Bone marrow aspirate smear
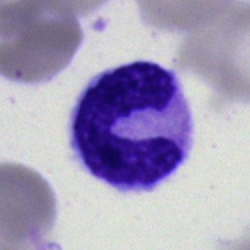 {"cell_type": "stab cell", "lineage": "myeloid"}